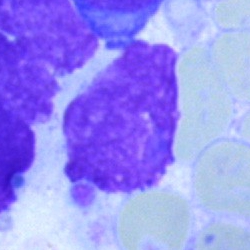
Impression — artefact.